Peripheral blood film.
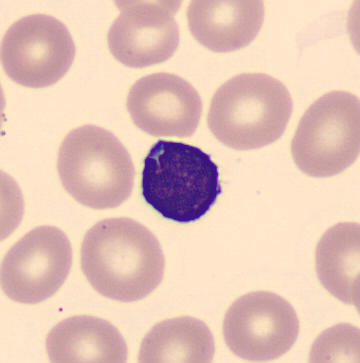 Morphological class = lymphocyte.